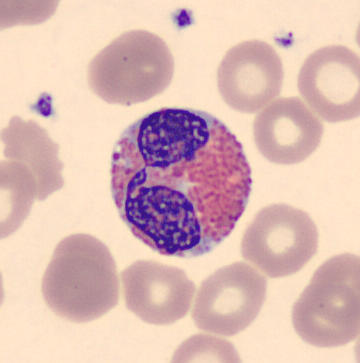
Preparation: Peripheral blood film.

{"cell_type": "eosinophilic granulocyte"}